Bone marrow aspirate smear.
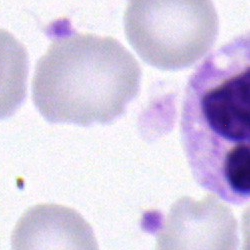
Q: What cell is this?
A: This is a neutrophil (segmented).